Bone marrow aspirate smear:
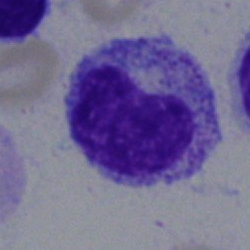 The cell shown is a metamyelocyte.